Field centered on one cell; image size 250×250; bone marrow aspirate smear: 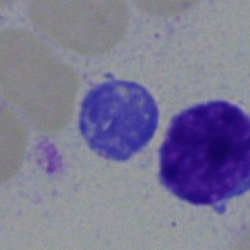

Q: Which cell type is shown here?
A: Lymphocyte.